Bone marrow smear — 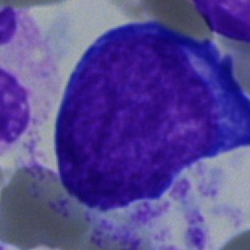This is a proerythroblast.